Image size 250×250 · bone marrow smear: 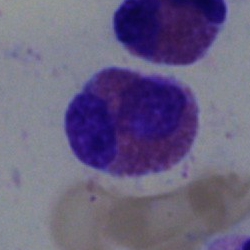

Q: Which cell type is shown here?
A: It is an eosinophil.